Peripheral blood film
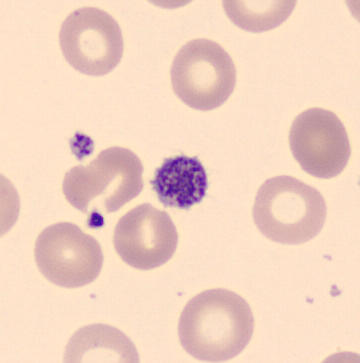
This is a thrombocyte.